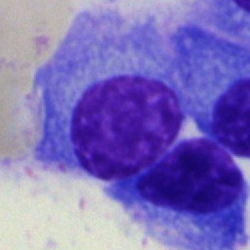
Cell type — plasmacyte.